Bone marrow smear — 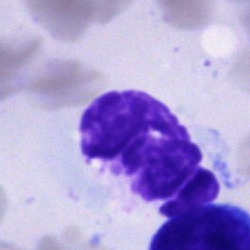

Q: What is shown here?
A: An artefact.